Bone marrow smear:
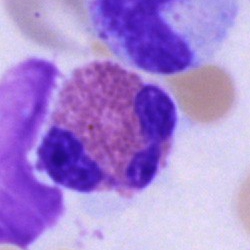 Morphological class = eosinophil.